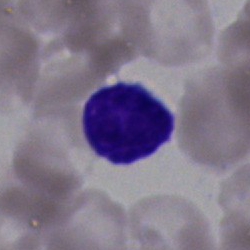Cell at the center identified as a lymphocyte.